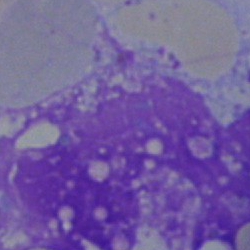Specimen: bone marrow smear.
Classification: artifact.